Bone marrow smear:
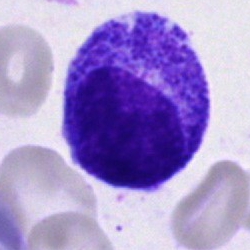 Classification = promyelocyte.